Bone marrow smear
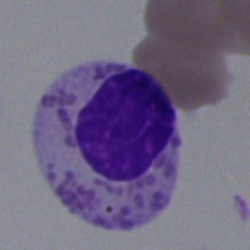Specimen: bone marrow aspirate smear.
Classification: eosinophilic granulocyte.